Pappenheim-stained. Bone marrow smear.
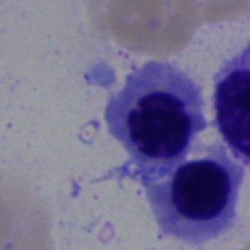Specimen: bone marrow aspirate smear.
Morphological class: nucleated red blood cell.
Lineage: erythroid.